Bone marrow aspirate smear.
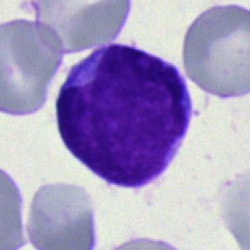

A blast.